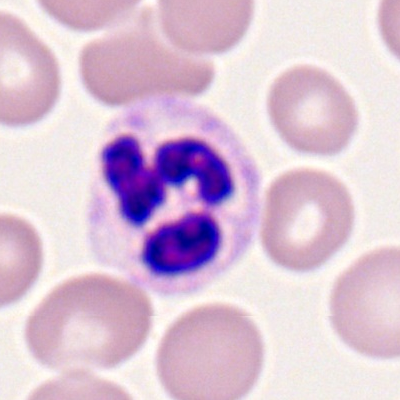 Q: What is the morphological classification of this cell?
A: Polymorphonuclear neutrophil.